Bone marrow aspirate smear; Pappenheim-stained.
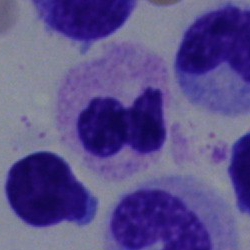

Specimen: bone marrow smear.
Classification: segmented neutrophil.